Bone marrow aspirate smear; brightfield microscopy, 40× oil immersion
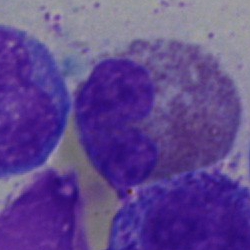

Q: Identify the cell.
A: Eosinophilic granulocyte.